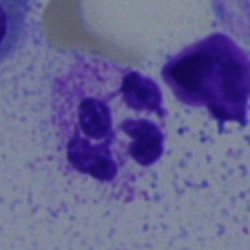 A polymorphonuclear neutrophil on a bone marrow smear.